250×250 px; bone marrow aspirate smear:
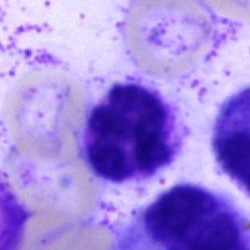 Morphology → neutrophil (segmented).